Bone marrow aspirate smear.
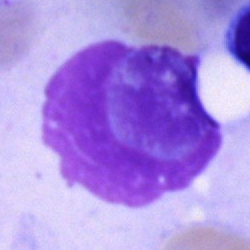

This is an artefact.